MGG-stained; bone marrow smear:
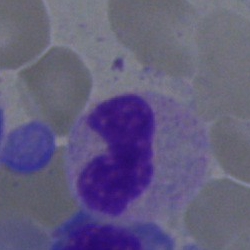
This is a stab cell.